Bone marrow smear.
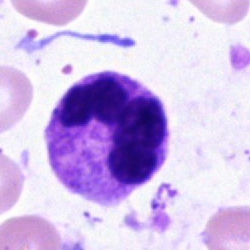Specimen: bone marrow aspirate smear.
Cell: neutrophil (segmented).
Lineage: myeloid.